Brightfield, 40× oil-immersion objective. Bone marrow aspirate smear
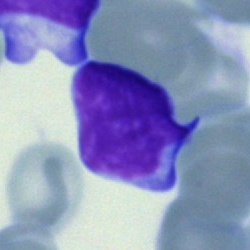
Lymphocyte.